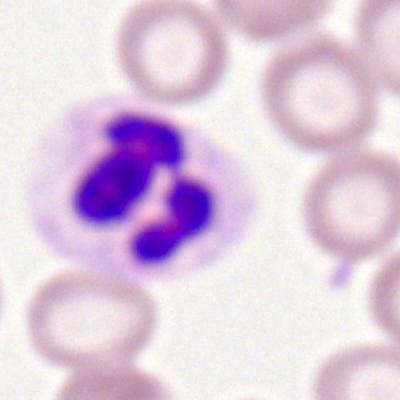 The cell shown is a segmented neutrophil.